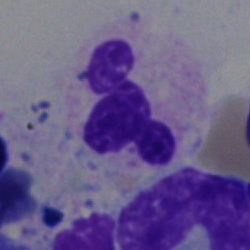

Q: Which cell type is shown here?
A: A neutrophil (segmented).